Bone marrow smear
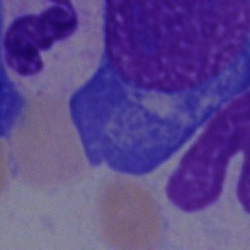 {"cell_type": "plasma cell", "lineage": "lymphoid"}